Image size 250×250; field centered on one cell; bone marrow smear:
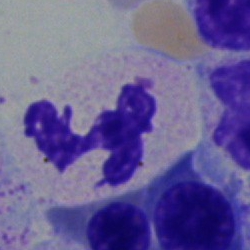 Specimen: bone marrow aspirate smear.
Cell: neutrophil (segmented).
Lineage: myeloid.